Image size 250×250 · brightfield microscopy, 40× oil immersion · bone marrow smear.
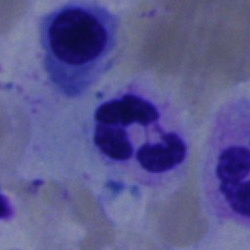

Q: Identify the cell.
A: Polymorphonuclear neutrophil.